Bone marrow aspirate smear.
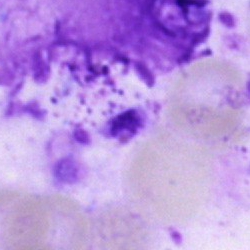Q: What is shown here?
A: Artifact.